Bone marrow aspirate smear — 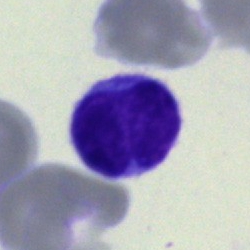
Impression → lymphocyte.